Brightfield, 40× oil-immersion objective; bone marrow aspirate smear:
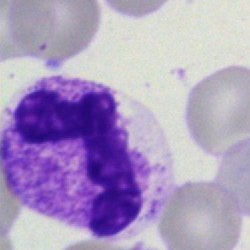

The cell type is polymorphonuclear neutrophil.